Bone marrow smear.
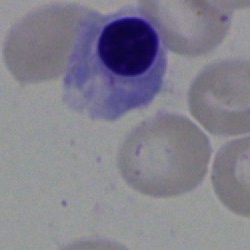 Morphology — nucleated red blood cell.